Bone marrow aspirate smear · MGG-stained.
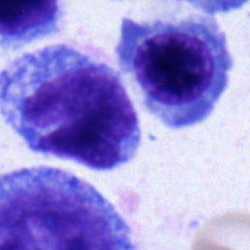

This is a monocyte.